Cell of interest centered in the field · bone marrow aspirate smear:
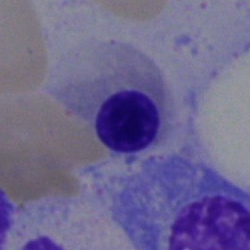This is a nucleated red blood cell.